Bone marrow smear — 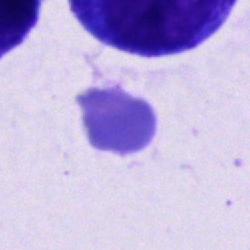 Morphology consistent with an unidentifiable cell.